Bone marrow smear · brightfield microscopy, 40× oil immersion: 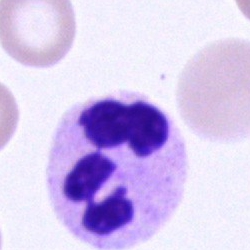

Cell type = segmented neutrophil.